Cell of interest centered in the field; bone marrow smear:
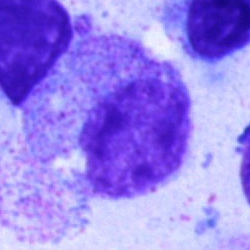
Q: What is the morphological classification of this cell?
A: A myelocyte.